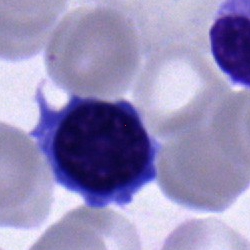

Specimen: bone marrow smear.
Cell: lymphocyte.
Lineage: lymphoid.